Peripheral blood film.
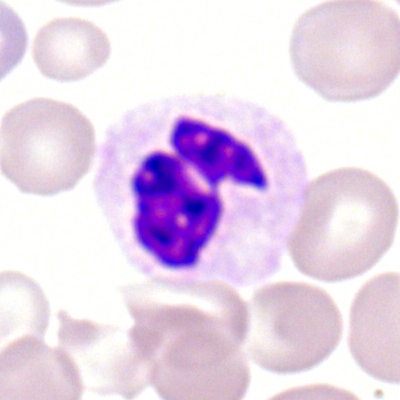
This is a polymorphonuclear neutrophil.